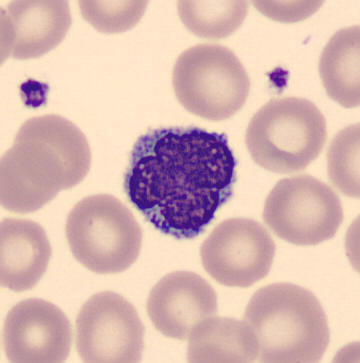 Q: Identify the cell.
A: It is a lymphocyte.